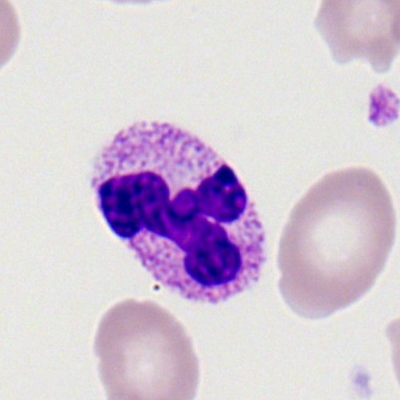

Specimen: peripheral blood film.
Cell type: segmented neutrophil.
Lineage: myeloid.